Bone marrow smear: 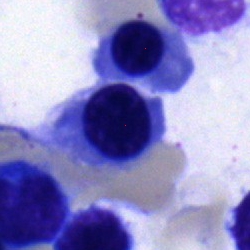Cell — erythroblast.